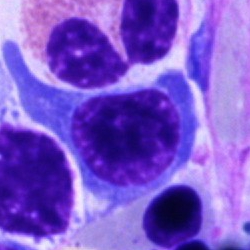Q: What cell is this?
A: It is a nucleated red blood cell.